May-Grünwald-Giemsa stain. Bone marrow aspirate smear — 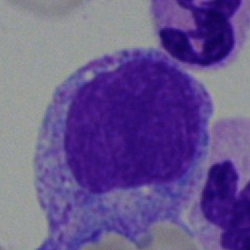Q: Identify the cell.
A: This is a promyelocyte.